Brightfield, 40× oil-immersion objective; MGG-stained; bone marrow smear — 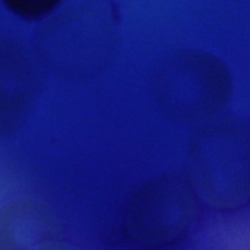

Cell at the center identified as an artifact.